Bone marrow aspirate smear
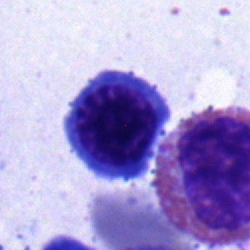

Morphology — nucleated red blood cell.